Cropped around one cell; brightfield, 40× oil-immersion objective; bone marrow aspirate smear
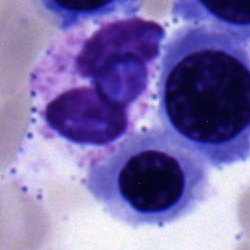Specimen: bone marrow aspirate smear.
Morphological class: segmented neutrophil.
Lineage: myeloid.